Bone marrow smear
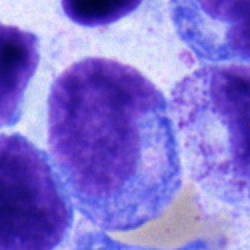Classification — monocyte.